Single-cell crop; bone marrow aspirate smear: 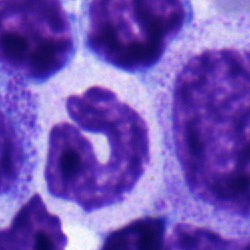Cell type — neutrophil (band).